Peripheral blood film
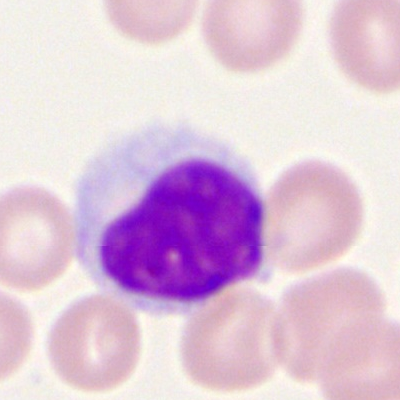 Specimen: peripheral blood smear.
Morphological class: lymphocyte.
Lineage: lymphoid.